Romanowsky-type stain; peripheral blood film — 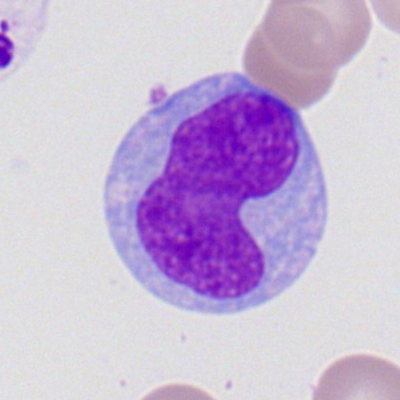 Q: What cell is this?
A: It is a monocyte.